Bone marrow aspirate smear: 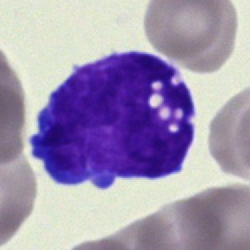Q: What type of cell is this?
A: Blast.